Bone marrow aspirate smear — 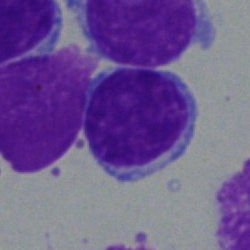The cell shown is a lymphocyte.